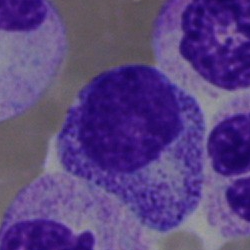

Q: What is shown here?
A: This is a myelocyte.